Bone marrow aspirate smear
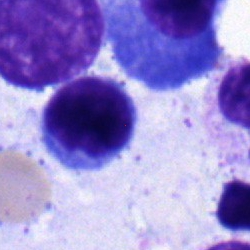 Cell type = lymphocyte.